Bone marrow aspirate smear · 40× objective, oil immersion — 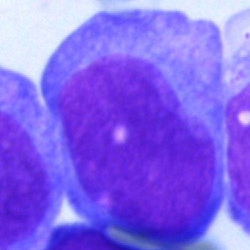 Q: Which cell type is shown here?
A: It is a blast.